250×250. Cell of interest centered in the field. Bone marrow aspirate smear: 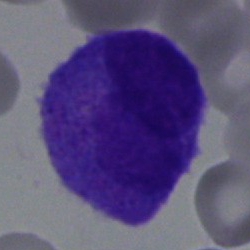 {"cell_type": "blast"}